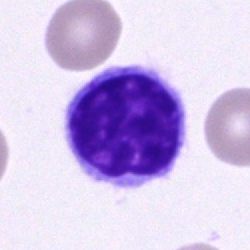
A lymphocyte on a bone marrow smear.